Peripheral blood film; Romanowsky stain; 400×400: 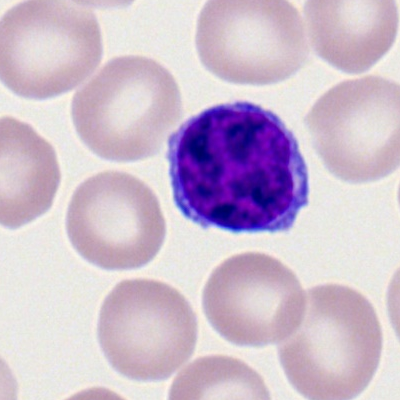

The cell shown is a typical lymphocyte.